Brightfield microscopy, 40× oil immersion · image size 250×250 · bone marrow aspirate smear:
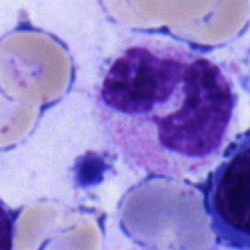 {"cell_type": "neutrophil (segmented)"}